Bone marrow aspirate smear — 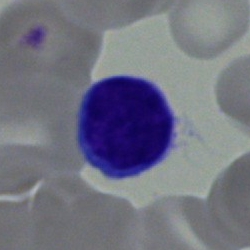
Impression — lymphocyte.